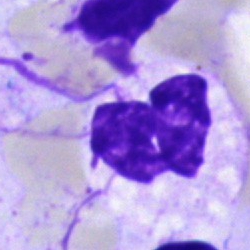
Bone marrow aspirate smear, cell at the center — artefact.